Bone marrow aspirate smear — 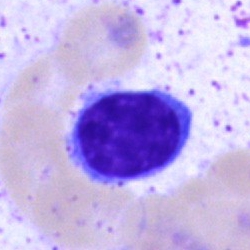
{"cell_type": "lymphocyte", "lineage": "lymphoid"}